Bone marrow smear · brightfield microscopy, 40× oil immersion
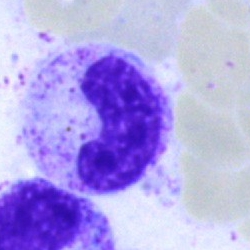

Classification: stab cell.